Cropped around one cell. Bone marrow aspirate smear
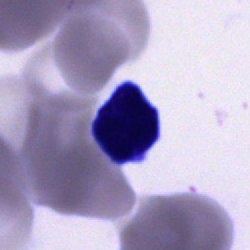
Morphological class: artefact.